Bone marrow smear. Single-cell crop.
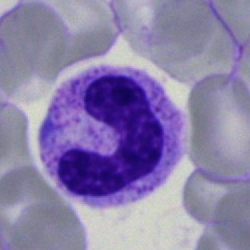 Q: What cell is this?
A: Band-form neutrophil.